Brightfield microscopy, 40× oil immersion; bone marrow smear; cropped around one cell:
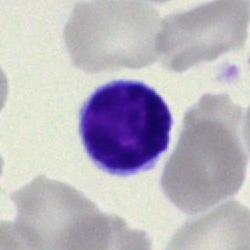Morphological class: lymphocyte.